Brightfield microscopy, 40× oil immersion · 250×250 · bone marrow aspirate smear.
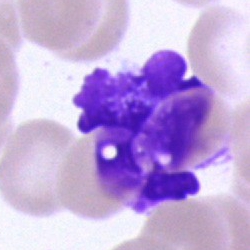 The cell type is artefact.